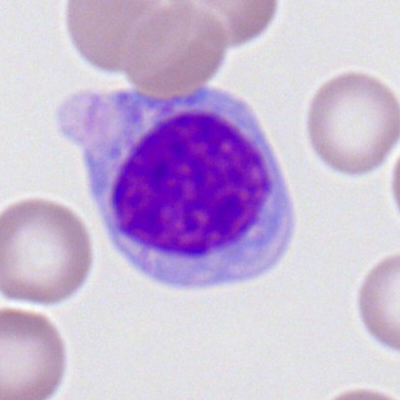 A monocyte on a peripheral blood smear.